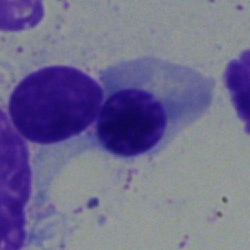 Cell — erythroblast.